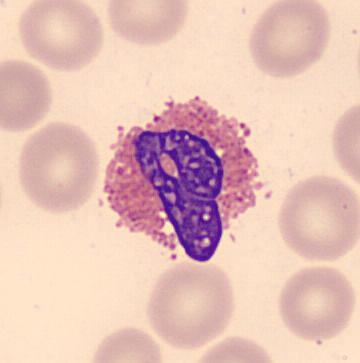 Cell type — eosinophilic granulocyte.